Bone marrow aspirate smear. 250 by 250 pixels — 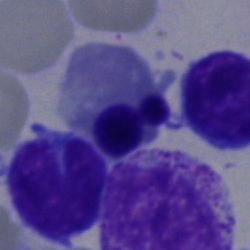 Erythroblast.